250×250. Bone marrow aspirate smear. MGG-stained — 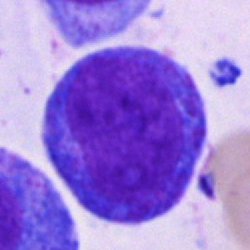Morphology → progranulocyte.